Bone marrow aspirate smear
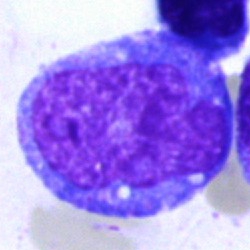Monocyte.